Brightfield microscopy, 40× oil immersion. Bone marrow aspirate smear. May-Grünwald-Giemsa/Pappenheim stain:
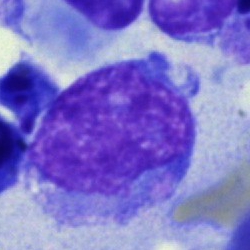 Blast.